Image size 250×250; bone marrow aspirate smear.
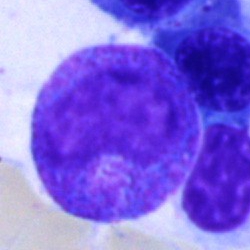The cell is progranulocyte.